Bone marrow smear. 40× oil immersion.
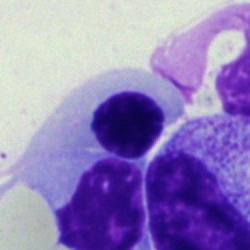Q: Which cell type is shown here?
A: It is a normoblast.